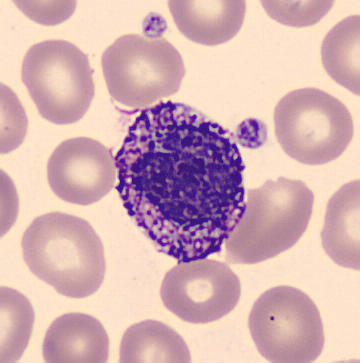Peripheral blood film. Classification — basophilic granulocyte.